Bone marrow smear. 40× oil immersion. MGG-stained — 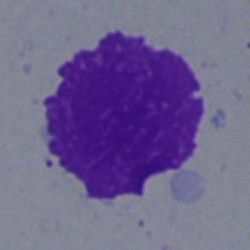Classification = artefact.